Bone marrow smear
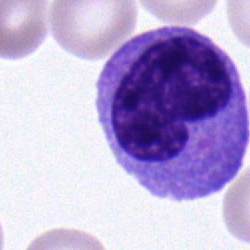
Q: What is shown here?
A: A monocyte.